Bone marrow aspirate smear — 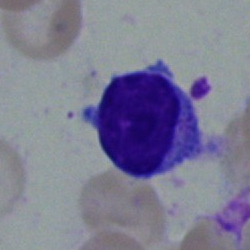
{"cell_type": "lymphocyte", "lineage": "lymphoid"}